Bone marrow smear:
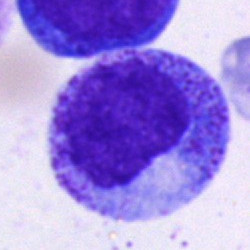
The classification is progranulocyte.